Bone marrow smear · 40× objective, oil immersion
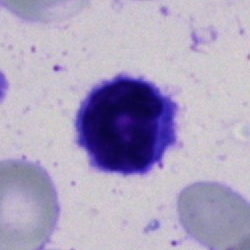

Impression → lymphocyte.